Bone marrow aspirate smear: 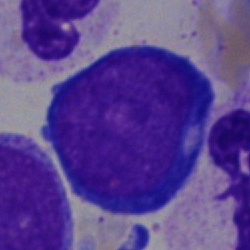Specimen: bone marrow smear.
Cell type: proerythroblast.
Lineage: erythroid.